May-Grünwald-Giemsa stain; bone marrow aspirate smear; 40× objective, oil immersion — 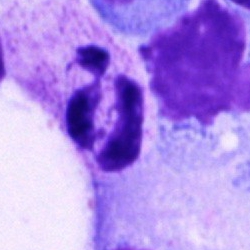
Cell = segmented neutrophil.